Brightfield microscopy, 40× oil immersion; bone marrow smear:
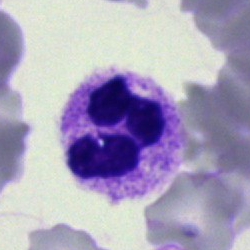 Morphological class: segmented neutrophil.